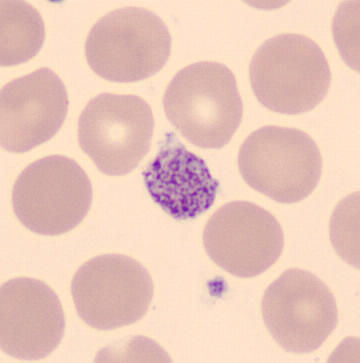 {"cell_type": "platelet (thrombocyte)"}